Bone marrow aspirate smear · May-Grünwald-Giemsa/Pappenheim stain: 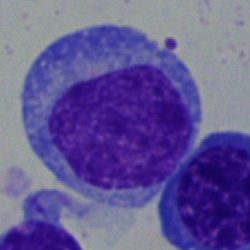A plasmacyte.